250×250; brightfield microscopy, 40× oil immersion; bone marrow aspirate smear — 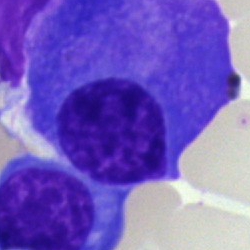
Morphological class: plasmacyte.